Bone marrow aspirate smear:
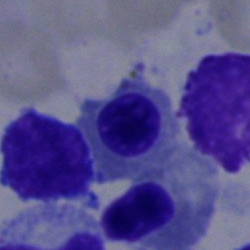 Morphology consistent with a nucleated red blood cell.